Bone marrow aspirate smear:
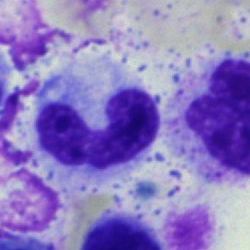

The classification is band-form neutrophil.